Bone marrow aspirate smear; image size 250×250:
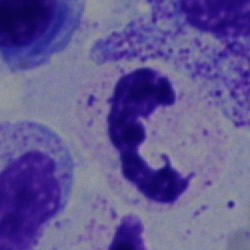The cell shown is a segmented neutrophil.